MGG-stained · bone marrow aspirate smear · brightfield, 40× oil-immersion objective.
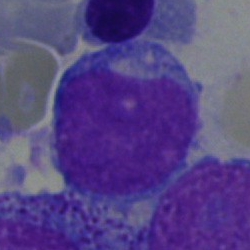

Cell type: blast.